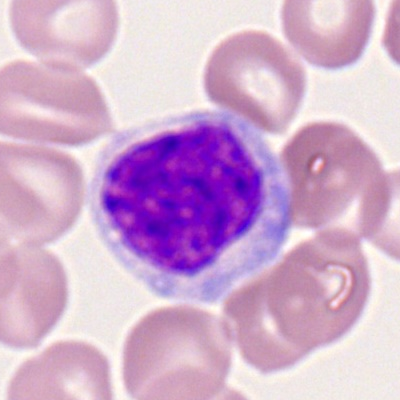Peripheral blood smear showing a typical lymphocyte.